40× oil immersion. Bone marrow aspirate smear.
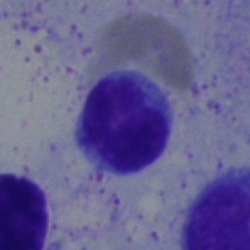The cell shown is a lymphocyte.